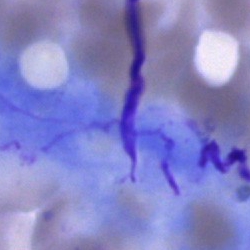 The cell is artefact.